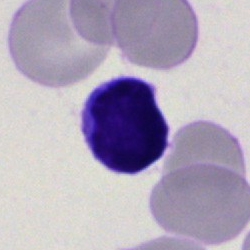

This is a lymphocyte.